Bone marrow smear. Cell of interest centered in the field. MGG-stained.
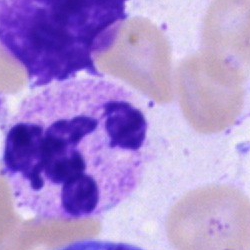 Morphological class: segmented neutrophil.